Bone marrow smear — 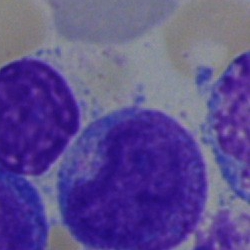
Morphological class = blast cell.